Bone marrow aspirate smear · field centered on one cell.
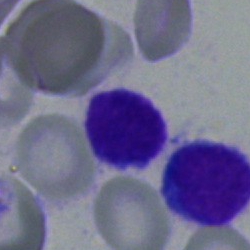

Lymphocyte.